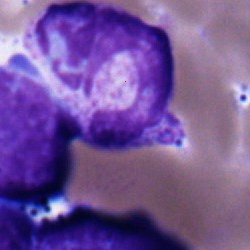

A stab cell.